40× objective, oil immersion. Bone marrow smear.
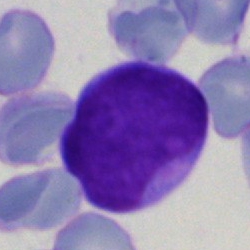Showing a blast cell.